Bone marrow aspirate smear. Single-cell crop: 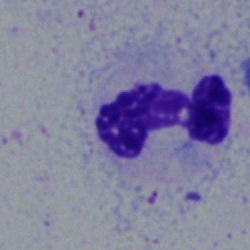Impression → neutrophil (segmented).